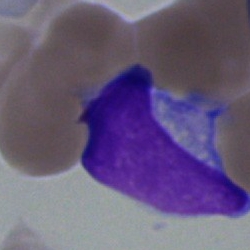
Morphology consistent with a blast.